250×250 px. 40× oil immersion. Bone marrow aspirate smear:
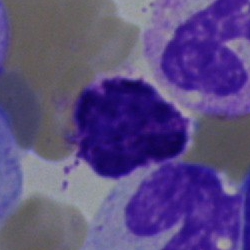
Specimen: bone marrow aspirate smear.
Cell: basophilic granulocyte.